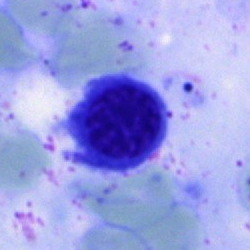Q: Which cell type is shown here?
A: Nucleated red cell.